Bone marrow smear — 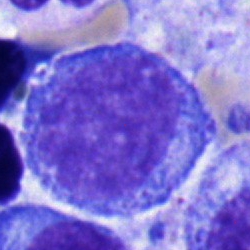Morphology consistent with a progranulocyte.